Bone marrow smear: 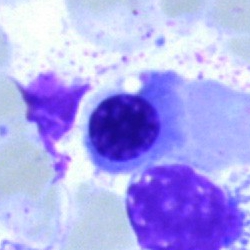Specimen: bone marrow aspirate smear.
Cell type: erythroblast.
Lineage: erythroid.